Bone marrow aspirate smear:
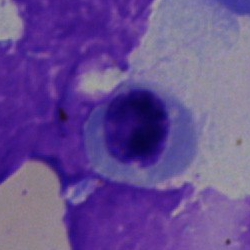

Morphological class = erythroblast.